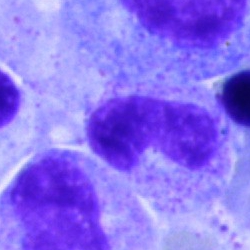
This is a band-form neutrophil.